Brightfield, 100× oil-immersion objective · peripheral blood film.
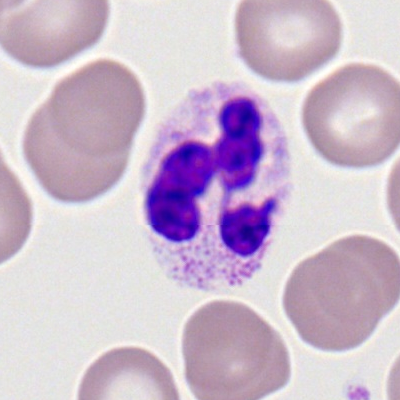

Polymorphonuclear neutrophil.